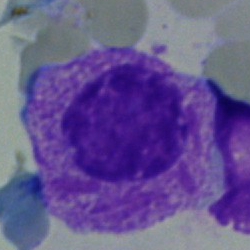This is a myelocyte.